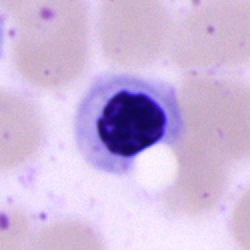This is a nucleated red cell.